Bone marrow smear; 250×250 px: 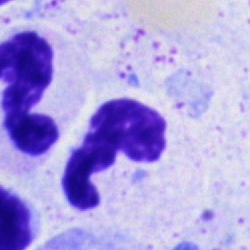
The cell shown is a neutrophil (segmented).